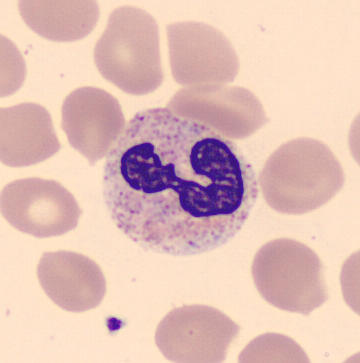Image: May Grünwald-Giemsa stain. Peripheral blood smear. Showing a polymorphonuclear neutrophil.